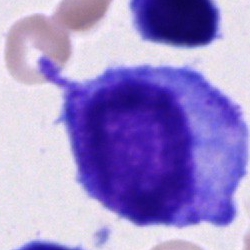
Q: What cell is this?
A: A progranulocyte.